Bone marrow smear · May-Grünwald-Giemsa stain · 250×250 px
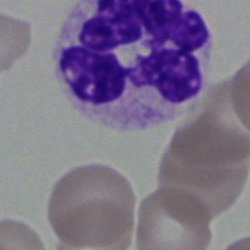
The morphological class is neutrophil (segmented).